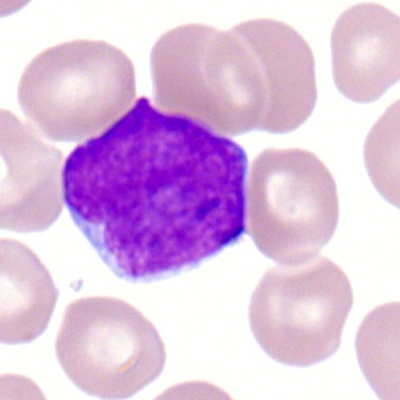

A myeloblast.